Peripheral blood smear; cropped around one cell: 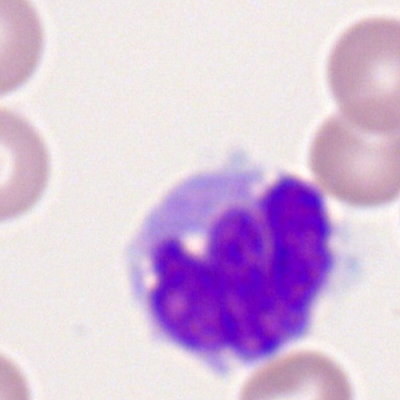 A monocyte.